Bone marrow smear.
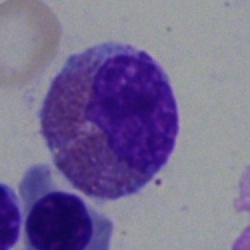

Impression → eosinophil.